Bone marrow aspirate smear.
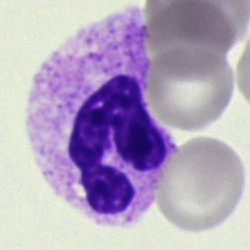
Cell type — polymorphonuclear neutrophil.